Peripheral blood smear.
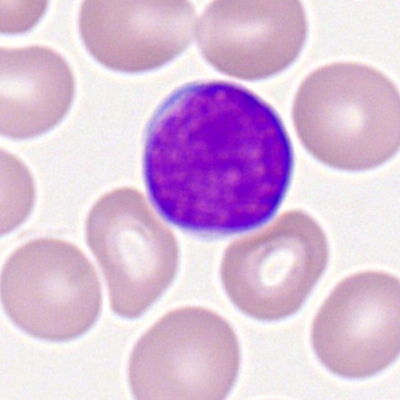

Morphological class = myeloid blast.